MGG-stained. Bone marrow smear:
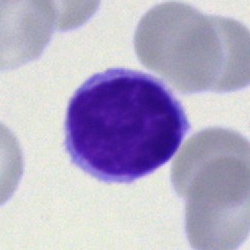

A lymphocyte.